Bone marrow smear — 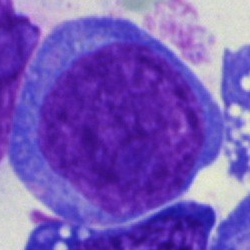Q: What is the morphological classification of this cell?
A: This is a blast.